Bone marrow smear
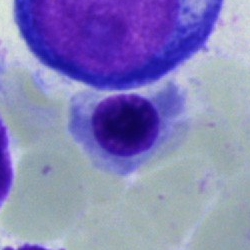

Erythroblast.